Bone marrow smear.
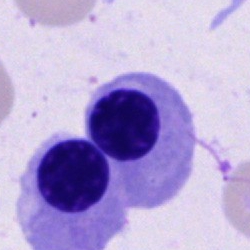

Nucleated red blood cell.